Bone marrow aspirate smear
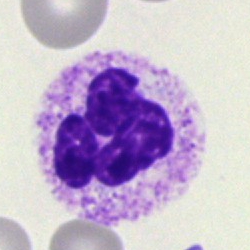Cell: polymorphonuclear neutrophil.